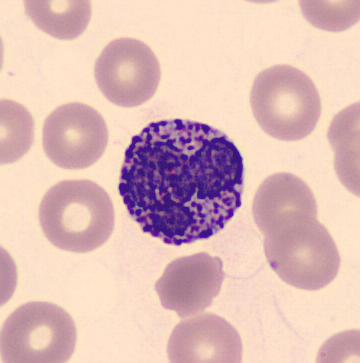

Morphology consistent with a basophilic granulocyte.
Peripheral blood smear.